Bone marrow smear · 250 by 250 pixels · cell of interest centered in the field.
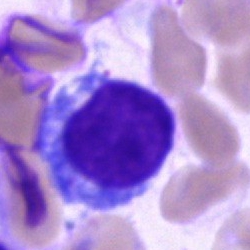Morphology — lymphocyte.